Cropped around one cell; bone marrow aspirate smear
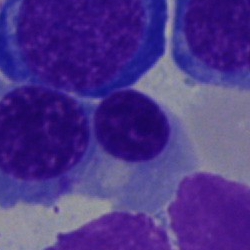 Specimen: bone marrow smear.
Morphological class: erythroblast.
Lineage: erythroid.